Peripheral blood film:
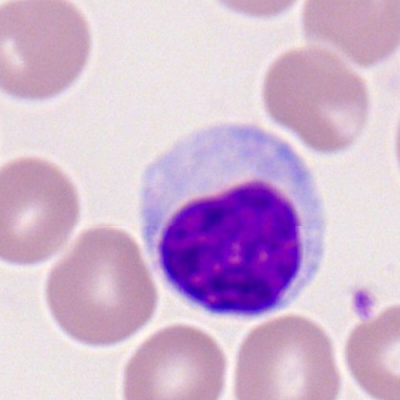 Q: What is shown here?
A: A lymphocyte.